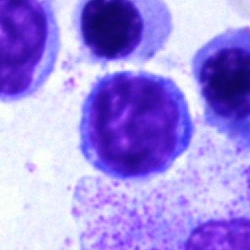
{"cell_type": "lymphocyte", "lineage": "lymphoid"}